Bone marrow aspirate smear:
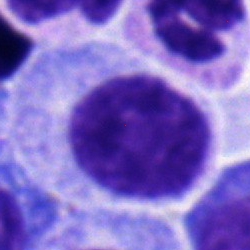
A myelocyte.